Bone marrow smear: 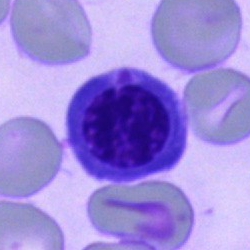Impression — nucleated red blood cell.